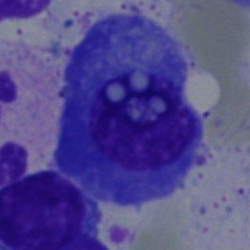
Cell type — plasmacyte.